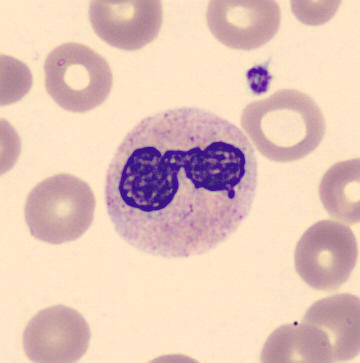Segmented neutrophil.